Bone marrow aspirate smear — 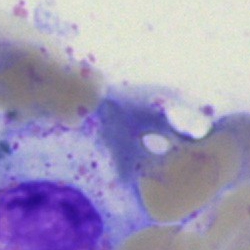
Morphology → artifact.